Bone marrow aspirate smear. Single-cell crop.
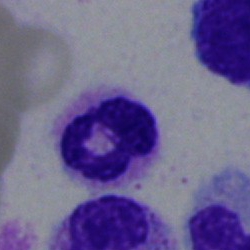

Cell type: segmented neutrophil.